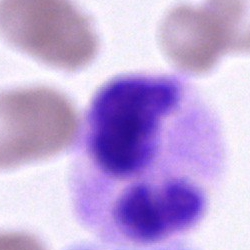
This is a segmented neutrophil.